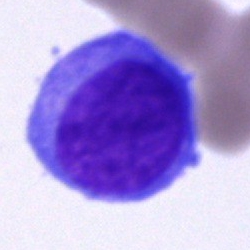Q: What cell is this?
A: Blast cell.